Peripheral blood film.
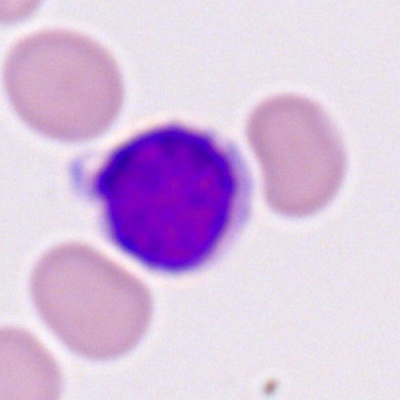 Specimen: peripheral blood smear.
Classification: lymphocyte.